Bone marrow smear; brightfield, 40× oil-immersion objective; MGG-stained: 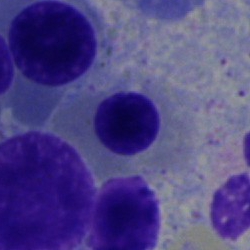

Q: Identify the cell.
A: It is a normoblast.